Peripheral blood film.
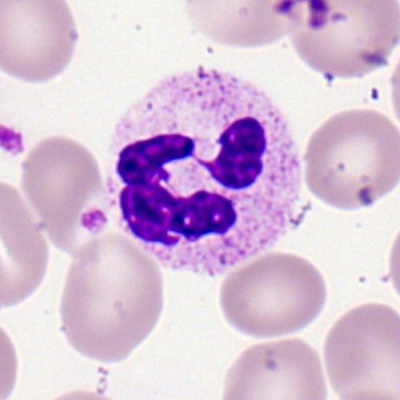 Classification = neutrophil (segmented).